Peripheral blood smear. Cell of interest centered in the field.
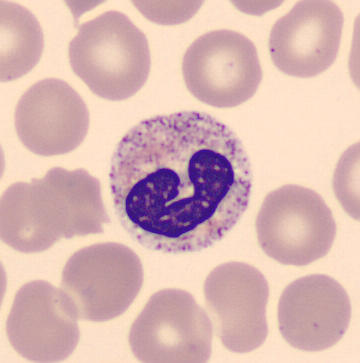 Q: Which cell type is shown here?
A: It is a band neutrophil.